Brightfield, 40× oil-immersion objective · cropped around one cell · bone marrow aspirate smear — 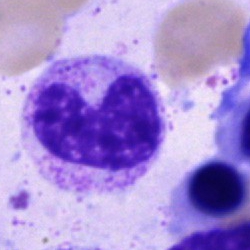

Impression → metamyelocyte.